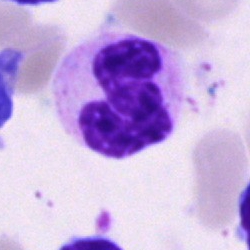

Classification = neutrophil (segmented).